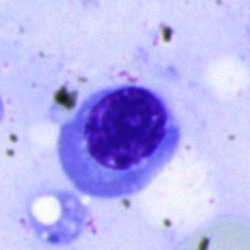 Morphological class — nucleated red blood cell.